250 by 250 pixels · bone marrow aspirate smear.
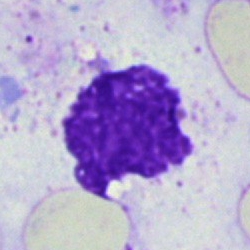 Cell type — artifact.